Cell of interest centered in the field; bone marrow smear: 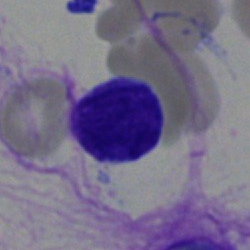

Morphology consistent with a lymphocyte.